Bone marrow smear:
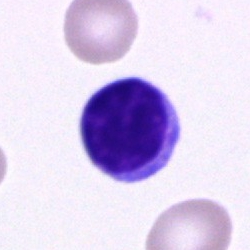 Q: Identify the cell.
A: A lymphocyte.